Bone marrow smear · 250 by 250 pixels · cell of interest centered in the field.
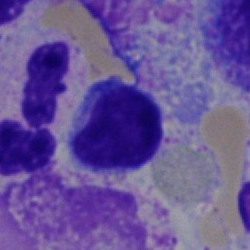

Morphology consistent with a lymphocyte.